250 by 250 pixels; Pappenheim-stained; bone marrow smear: 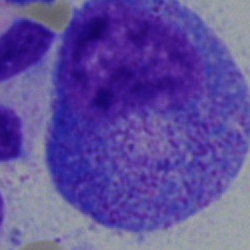

Morphological class = promyelocyte.